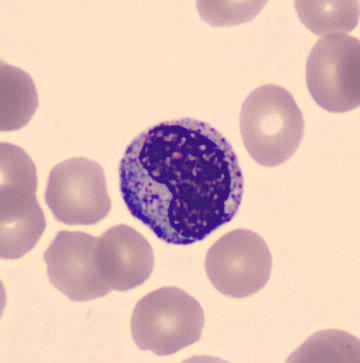

Peripheral blood film.
Morphological class — metamyelocyte.